Bone marrow aspirate smear: 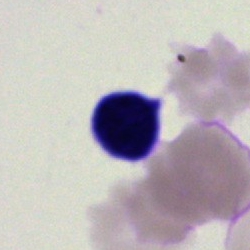Artefact.